Bone marrow aspirate smear; cell of interest centered in the field; MGG-stained: 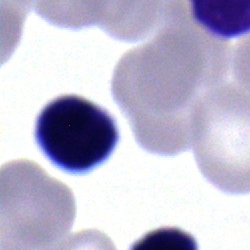 Specimen: bone marrow aspirate smear.
Classification: lymphocyte.
Lineage: lymphoid.